Bone marrow smear. May-Grünwald-Giemsa/Pappenheim stain:
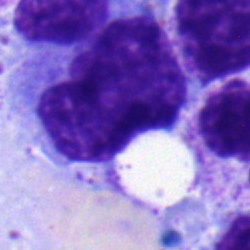
Band-form neutrophil.